Single-cell crop. Bone marrow smear:
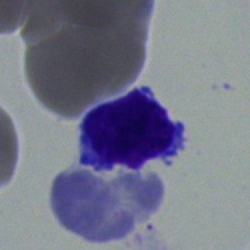

Cell type = lymphocyte.